Pappenheim-stained · 250×250 px · bone marrow smear: 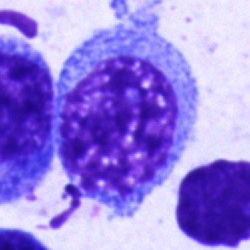

Q: Which cell type is shown here?
A: This is a promyelocyte.